Bone marrow smear — 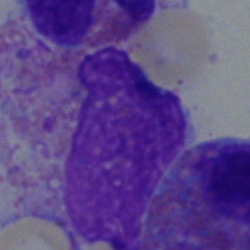
Cell: eosinophilic granulocyte.